Bone marrow aspirate smear
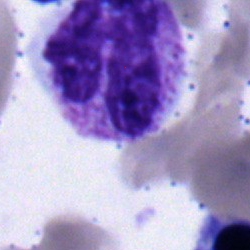
Specimen: bone marrow aspirate smear.
Morphological class: stab cell.
Lineage: myeloid.